Brightfield, 40× oil-immersion objective; bone marrow smear; Pappenheim-stained.
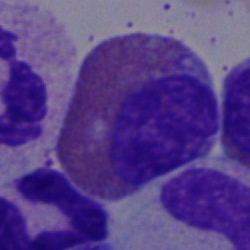Showing an eosinophil.